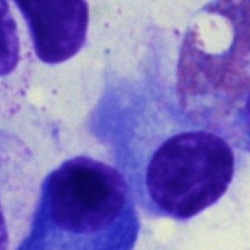 Cell = plasmacyte.